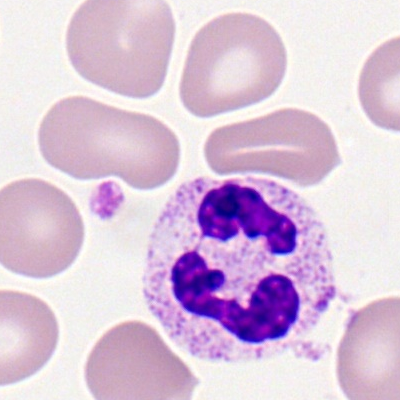Classification — neutrophil (segmented).